Brightfield, 40× oil-immersion objective · bone marrow smear — 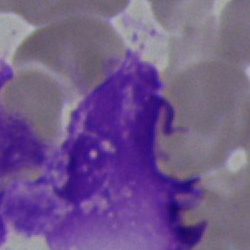

Artefact.